Bone marrow aspirate smear — 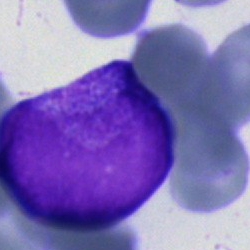

{"cell_type": "blast"}